Bone marrow aspirate smear. 250×250 px. Single-cell crop: 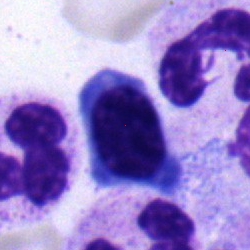 Showing a normoblast.